May-Grünwald-Giemsa stain · bone marrow smear:
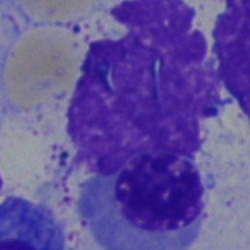
An erythroblast.